Peripheral blood smear.
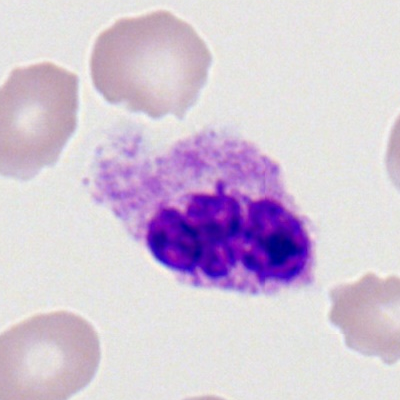
Specimen: peripheral blood smear.
Classification: segmented neutrophil.